Image size 250×250; 40× oil immersion; bone marrow smear
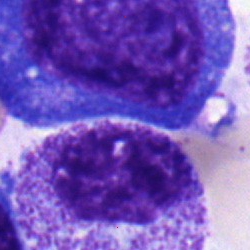 The morphological class is progranulocyte.